Bone marrow smear
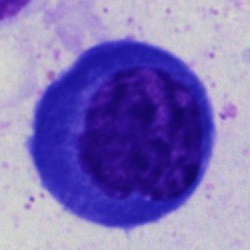

Morphology consistent with a nucleated red blood cell.